Bone marrow aspirate smear.
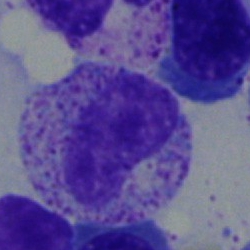
Morphology consistent with a metamyelocyte.